Bone marrow aspirate smear · 250 by 250 pixels · May-Grünwald-Giemsa stain: 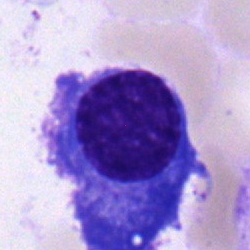Specimen: bone marrow aspirate smear.
Cell type: plasma cell.
Lineage: lymphoid.